Bone marrow aspirate smear: 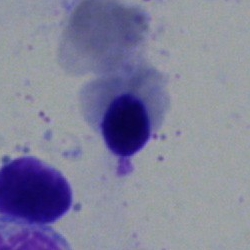
This is a normoblast.